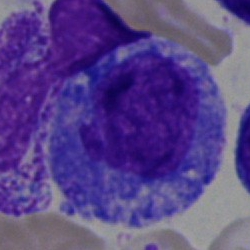

Morphology consistent with a promyelocyte.